Bone marrow aspirate smear:
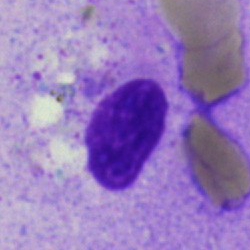
Q: What is shown here?
A: This is an artefact.